Peripheral blood smear.
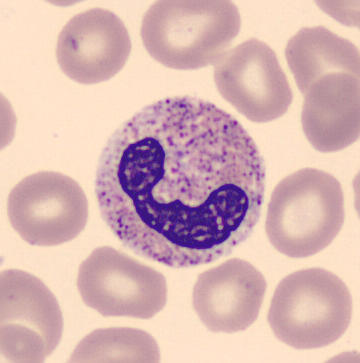 Specimen: peripheral blood film.
Cell: band neutrophil.
Lineage: myeloid.